Bone marrow aspirate smear; single-cell crop — 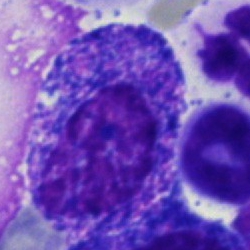
Morphology → promyelocyte.